Bone marrow smear.
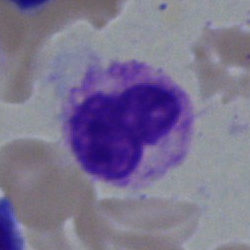 The cell shown is a segmented neutrophil.